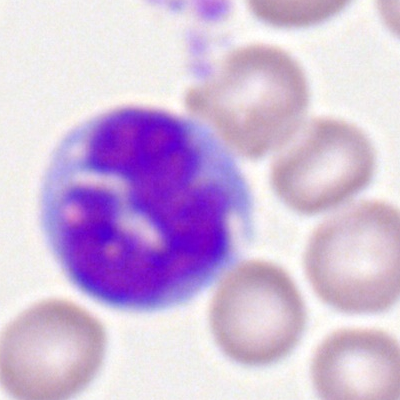Single-cell crop from a peripheral blood smear: monocyte.